Bone marrow smear — 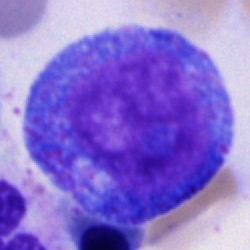

Specimen: bone marrow aspirate smear.
Cell type: progranulocyte.
Lineage: myeloid.